Bone marrow smear · 40× oil immersion
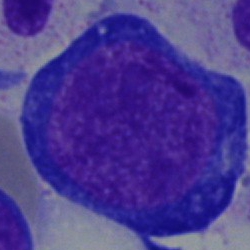
{"cell_type": "normoblast"}